Bone marrow aspirate smear — 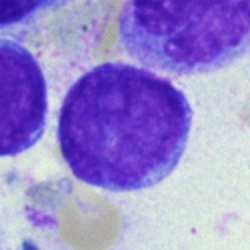

Morphology consistent with a blast cell.